40× objective, oil immersion · bone marrow aspirate smear · 250×250 px.
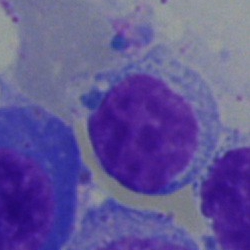
Morphology consistent with a lymphocyte.